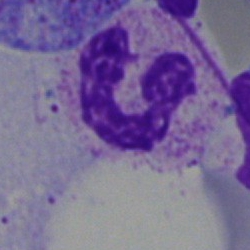Morphological class: polymorphonuclear neutrophil.